Bone marrow aspirate smear
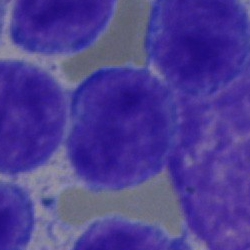Specimen: bone marrow smear.
Cell type: lymphocyte.